Brightfield, 40× oil-immersion objective. Bone marrow smear
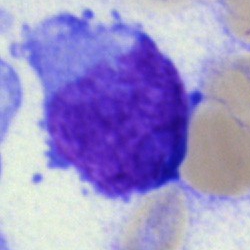Morphological class: blast.